Bone marrow aspirate smear: 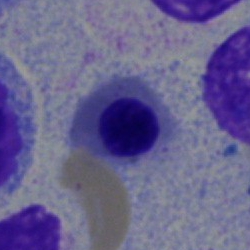

Showing a nucleated red cell.